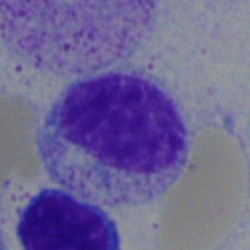
Cell type = myelocyte.